Bone marrow smear; 250 by 250 pixels — 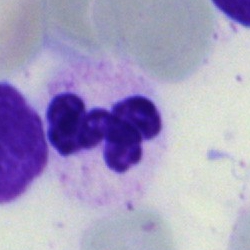

The cell shown is a segmented neutrophil.